Pappenheim-stained; bone marrow aspirate smear: 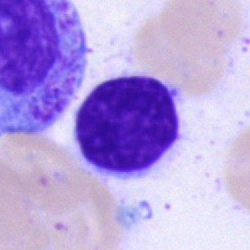 Cell type = lymphocyte.